Bone marrow aspirate smear.
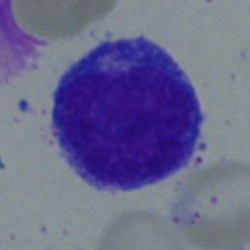Q: What is shown here?
A: Blast.